Image size 250×250 · bone marrow smear: 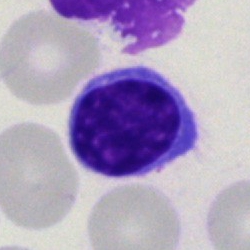

A lymphocyte.